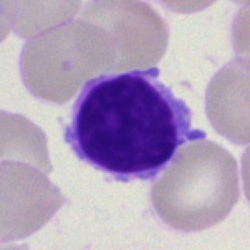

Single-cell crop from a bone marrow smear: lymphocyte.